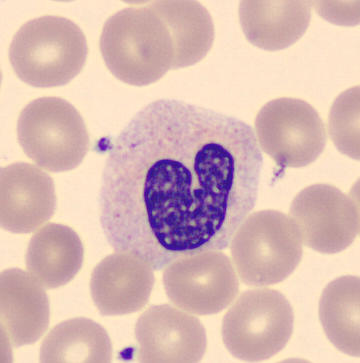Acquisition: Automated cell imaging (CellaVision DM96) · May Grünwald-Giemsa stain · peripheral blood smear. Identified as a band neutrophil.